Pappenheim-stained · 40× oil immersion · bone marrow smear — 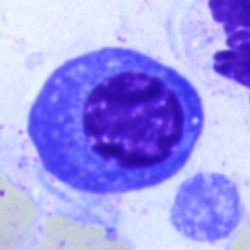

Specimen: bone marrow smear.
Cell type: nucleated red cell.
Lineage: erythroid.